Bone marrow aspirate smear — 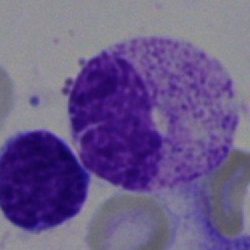 A band-form neutrophil.